Bone marrow aspirate smear; brightfield microscopy, 40× oil immersion.
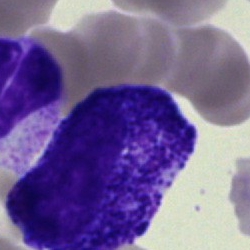The cell shown is a promyelocyte.